Bone marrow aspirate smear:
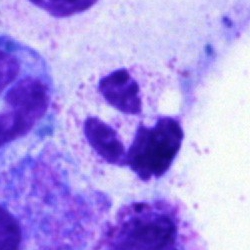 Cell: polymorphonuclear neutrophil.